Bone marrow smear · cropped around one cell.
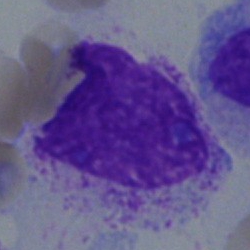
{"cell_type": "myelocyte"}